Bone marrow aspirate smear · MGG-stained:
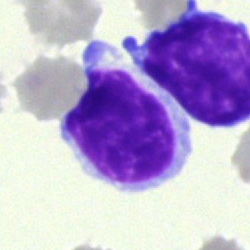
Impression → lymphocyte.